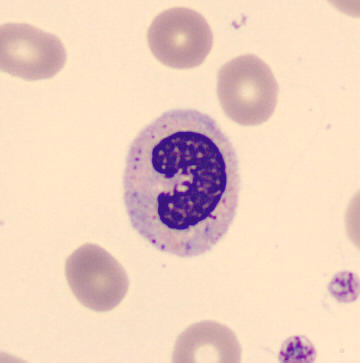

Q: What cell is this?
A: Band neutrophil.